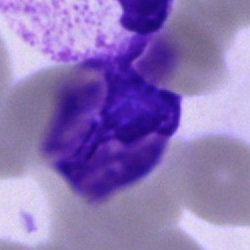 Cell = artefact.